250×250 px · bone marrow smear:
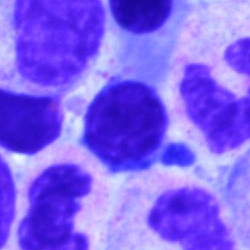
Q: Identify the cell.
A: Lymphocyte.